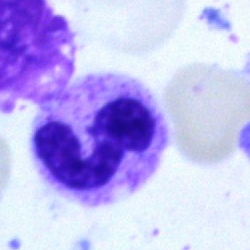

Impression — neutrophil (segmented).